Peripheral blood film.
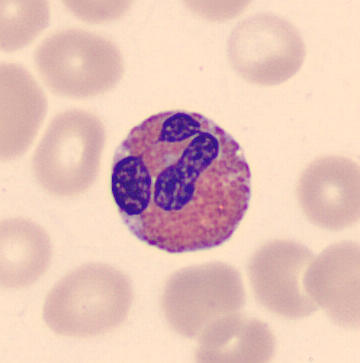 Q: Which cell type is shown here?
A: This is an eosinophilic granulocyte.